Bone marrow smear. 40× oil immersion: 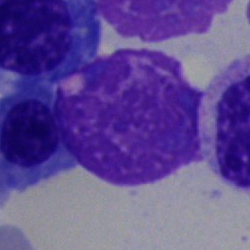
Q: What is shown here?
A: It is an artefact.